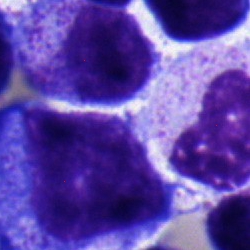 Cell — metamyelocyte.